Bone marrow aspirate smear: 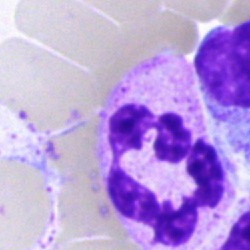
A neutrophil (segmented).